Cell of interest centered in the field; bone marrow smear — 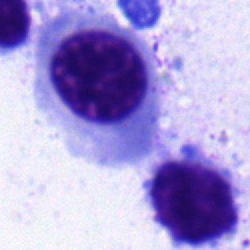Cell type — normoblast.